Bone marrow smear.
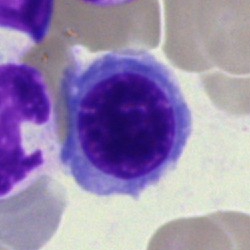 {"cell_type": "erythroblast"}